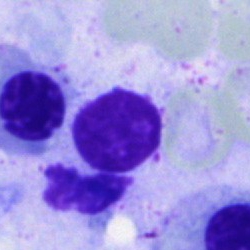Cell type: artifact.